Bone marrow smear; 250 by 250 pixels; cell of interest centered in the field.
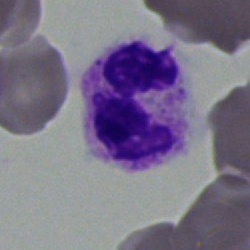Classification = neutrophil (segmented).